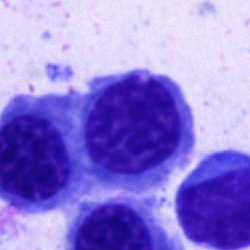

Cell at the center identified as a normoblast.